Bone marrow aspirate smear:
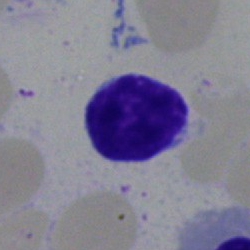

Morphology consistent with a lymphocyte.